May-Grünwald-Giemsa stain. Cropped around one cell. Bone marrow smear — 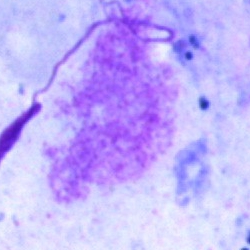The cell shown is an artefact.